Image size 250×250. Bone marrow smear
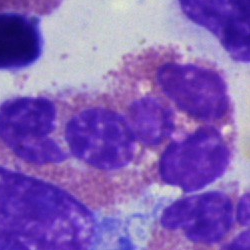

Impression → eosinophil.